May-Grünwald-Giemsa stain. 40× oil immersion. Bone marrow aspirate smear:
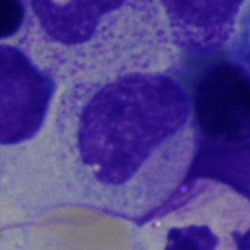 Morphology consistent with a myelocyte.